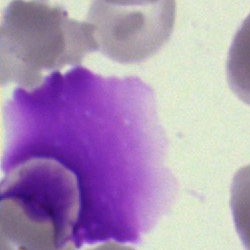 Cell at the center identified as an artefact.